Bone marrow smear. Pappenheim-stained. 250×250:
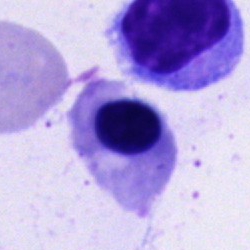 Cell — nucleated red blood cell.